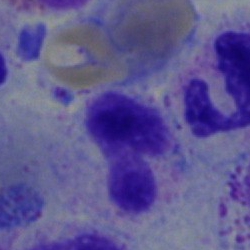

The morphological class is neutrophil (band).